Bone marrow aspirate smear. Cell of interest centered in the field. Image size 250×250: 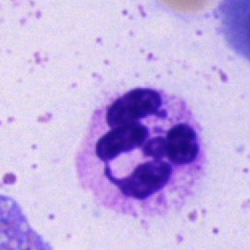Neutrophil (segmented).